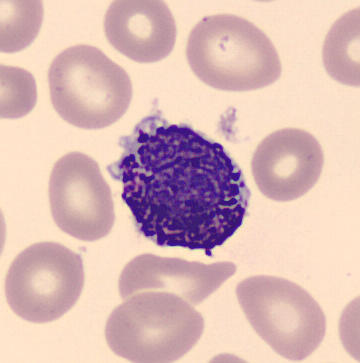
Peripheral blood film.

The cell shown is a basophilic granulocyte.